Bone marrow aspirate smear: 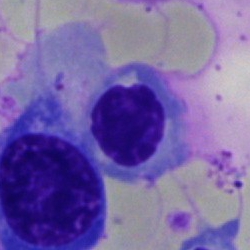
A nucleated red cell.